Bone marrow aspirate smear · May-Grünwald-Giemsa/Pappenheim stain — 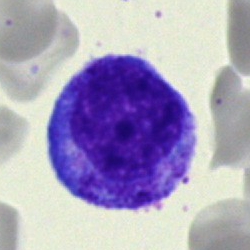 Q: Which cell type is shown here?
A: Progranulocyte.